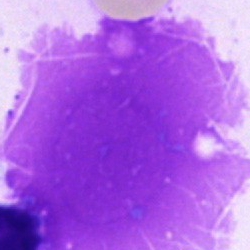 Classification: artefact.